Brightfield, 40× oil-immersion objective · bone marrow smear · cell of interest centered in the field — 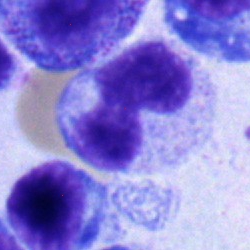 Classification — stab cell.